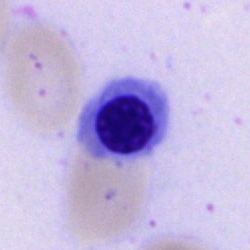 Morphology consistent with a nucleated red blood cell.